Bone marrow aspirate smear: 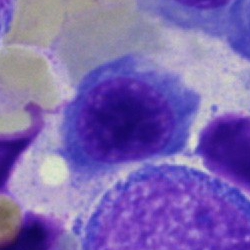

The morphological class is normoblast.